Bone marrow aspirate smear
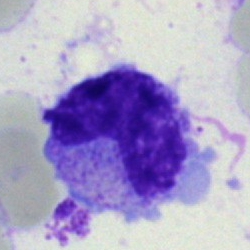
The cell type is monocyte.